Bone marrow smear. Cropped around one cell — 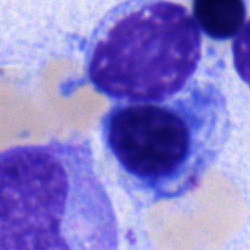
Q: What is shown here?
A: This is a nucleated red cell.